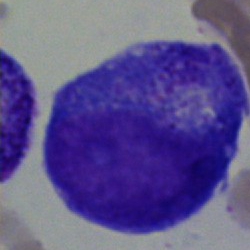 Q: What is shown here?
A: This is a progranulocyte.